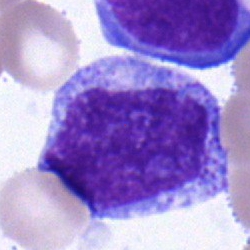Impression → promyelocyte.